Bone marrow aspirate smear:
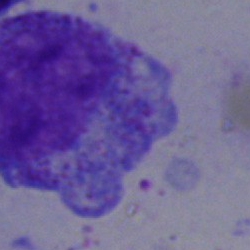

Q: What type of cell is this?
A: A promyelocyte.